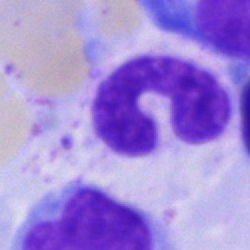
Showing a neutrophil (band).